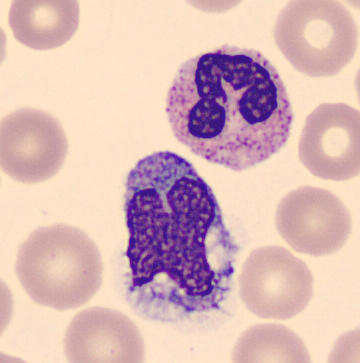
Preparation: Peripheral blood smear.
Classification: monocyte.